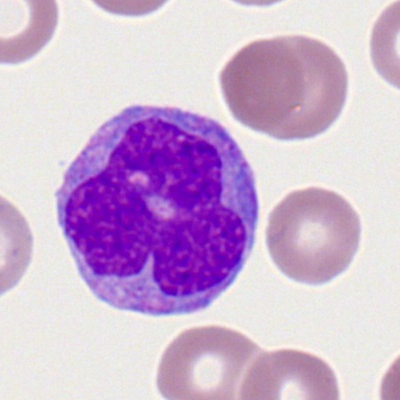 Q: Identify the cell.
A: Monocyte.